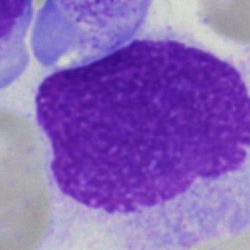

Morphology → artefact.